Bone marrow smear
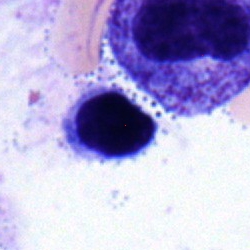Impression — lymphocyte.